Bone marrow aspirate smear.
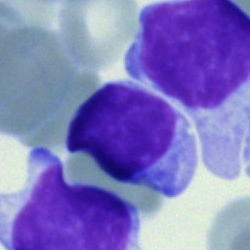

Cell type: lymphocyte.